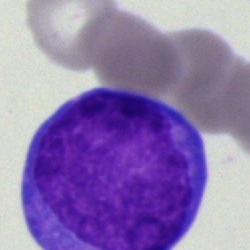
Q: What is the morphological classification of this cell?
A: This is a blast.